Bone marrow aspirate smear · cropped around one cell.
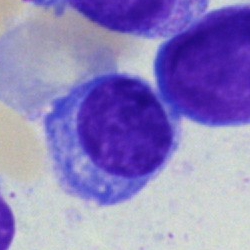

Morphology → plasmacyte.